Bone marrow aspirate smear: 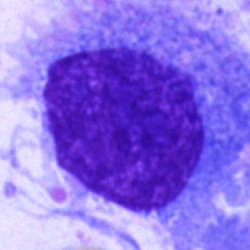 Q: What is the morphological classification of this cell?
A: A plasmacyte.